Bone marrow smear · MGG-stained: 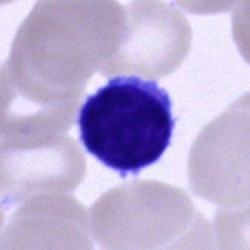 Q: What cell is this?
A: It is a lymphocyte.